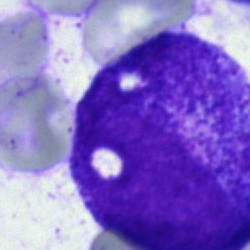
Cell at the center identified as a progranulocyte.